Bone marrow smear · 250 by 250 pixels — 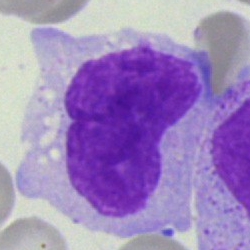
The morphological class is monocyte.